Romanowsky-stained · M8 digital microscope (Precipoint), 100× oil immersion · peripheral blood film
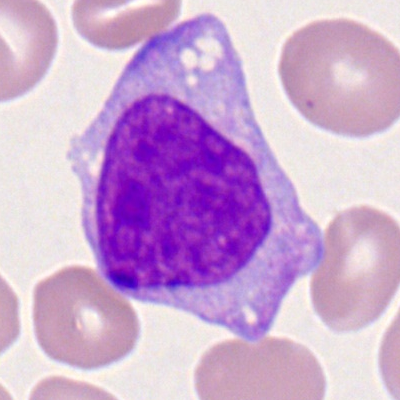
Impression → monocyte.